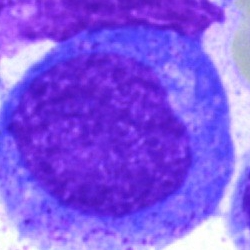 {"cell_type": "progranulocyte", "lineage": "myeloid"}